Bone marrow aspirate smear: 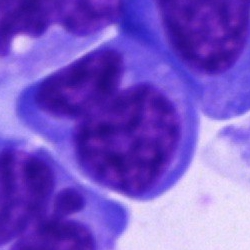The cell shown is a blast.